Bone marrow aspirate smear; cropped around one cell; 250 by 250 pixels: 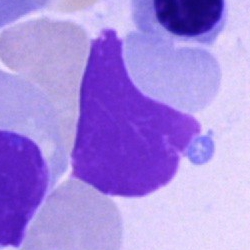Q: What is shown here?
A: This is an artifact.